Bone marrow aspirate smear — 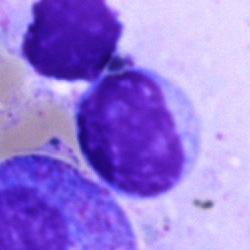 Morphology consistent with a lymphocyte.